Bone marrow aspirate smear.
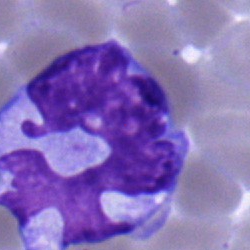 {"cell_type": "monocyte"}